Peripheral blood film:
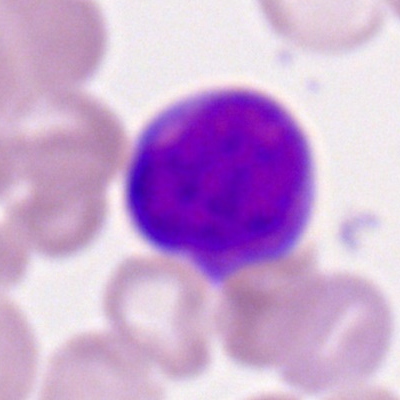
Q: What cell is this?
A: Myeloblast.